Peripheral blood film; May-Grünwald-Giemsa-stained.
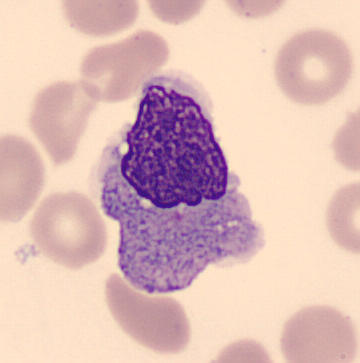
This is a monocyte.